May-Grünwald-Giemsa stain; image size 250×250; bone marrow aspirate smear:
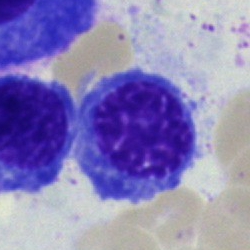Normoblast.